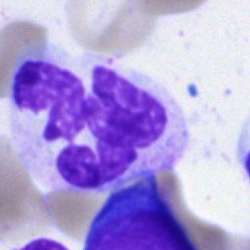

Morphology — segmented neutrophil.